Peripheral blood smear:
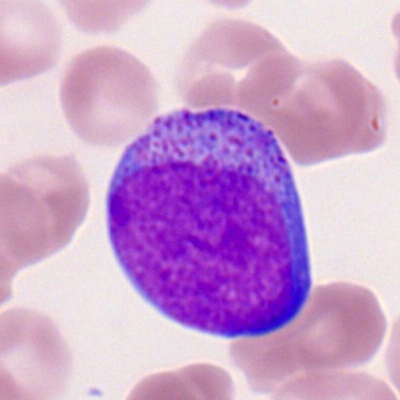 Q: What type of cell is this?
A: It is a myeloid blast.